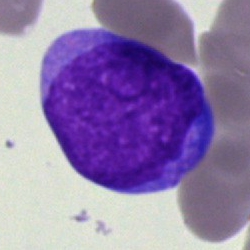This is a blast.